Bone marrow smear: 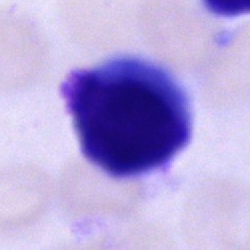Cell = unidentifiable cell.